Bone marrow aspirate smear:
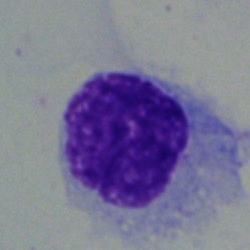

The morphological class is hairy cell.